100× oil immersion; peripheral blood smear — 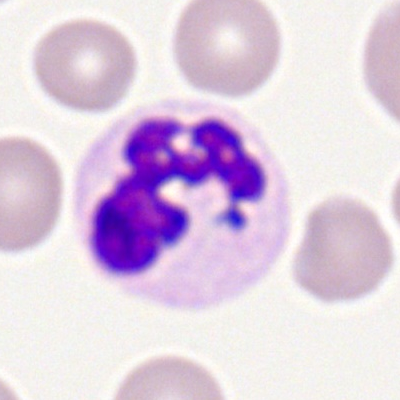

This is a segmented neutrophil.